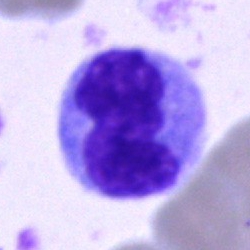 Impression — monocyte.